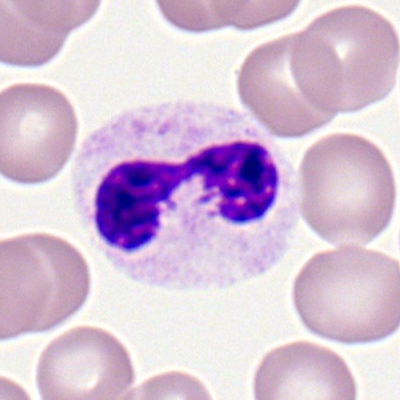Morphology consistent with a polymorphonuclear neutrophil.